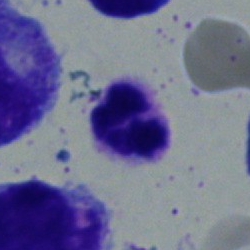Q: What type of cell is this?
A: Neutrophil (segmented).